Bone marrow smear — 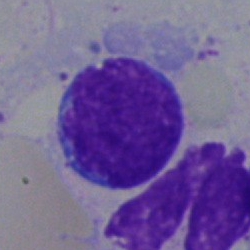 Cell: lymphocyte.